Image size 250×250; Pappenheim-stained; bone marrow aspirate smear — 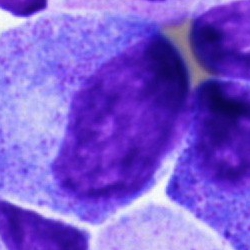 Q: Which cell type is shown here?
A: A promyelocyte.